Bone marrow smear:
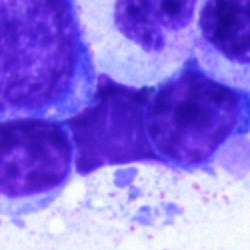

Classification = artefact.